Bone marrow smear. Field centered on one cell — 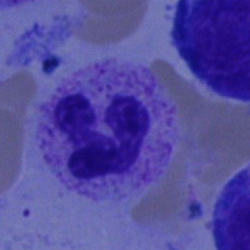Cell at the center identified as a neutrophil (segmented).